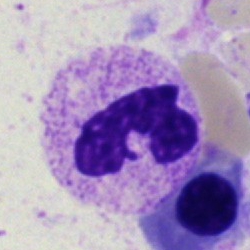
Morphology consistent with a neutrophil (segmented).